Romanowsky-stained; peripheral blood film: 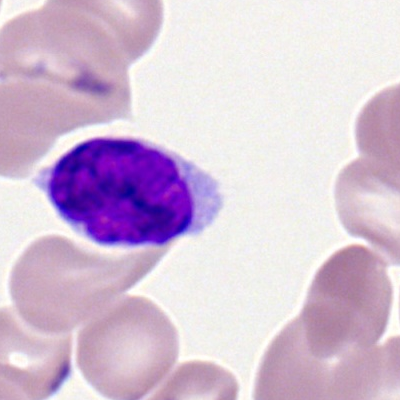

Impression → lymphocyte.